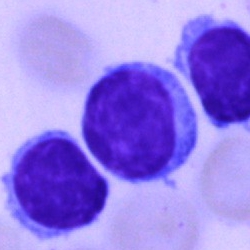Specimen: bone marrow smear.
Classification: lymphocyte.
Lineage: lymphoid.